Single-cell crop · bone marrow smear — 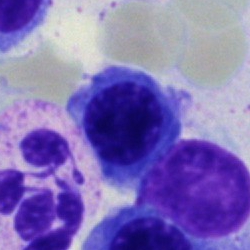This is a normoblast.